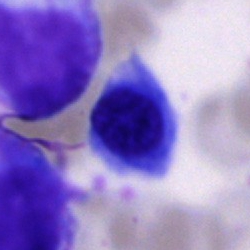
Classification — erythroblast.